May-Grünwald-Giemsa/Pappenheim stain. Bone marrow aspirate smear: 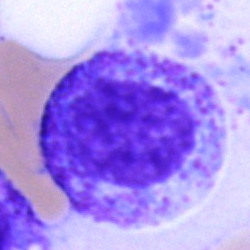
Morphology consistent with a progranulocyte.